Peripheral blood smear.
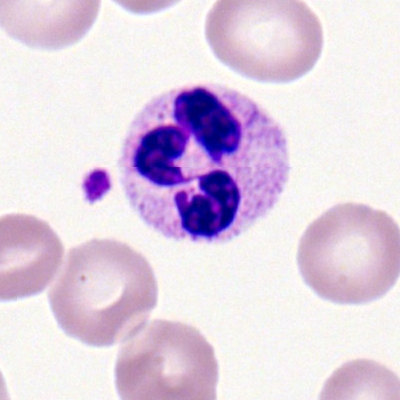
Impression → segmented neutrophil.